Bone marrow smear · brightfield microscopy, 40× oil immersion.
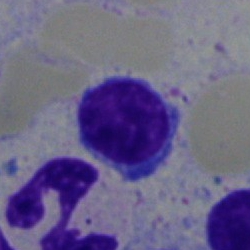 Morphology → lymphocyte.